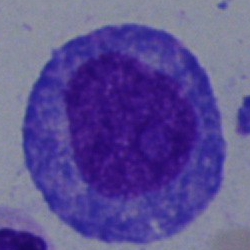
The classification is progranulocyte.